Bone marrow smear — 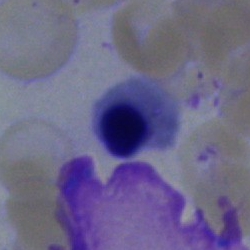 Cell — nucleated red cell.